Cell of interest centered in the field; bone marrow smear.
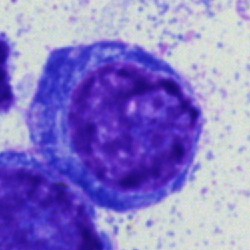

A plasmacyte.